Cropped around one cell; peripheral blood smear:
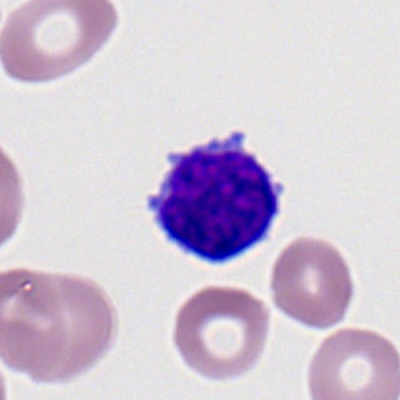

Cell at the center identified as a lymphocyte.